MGG-stained · bone marrow aspirate smear
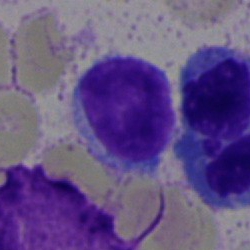
The cell shown is a lymphocyte.